Bone marrow aspirate smear; brightfield microscopy, 40× oil immersion:
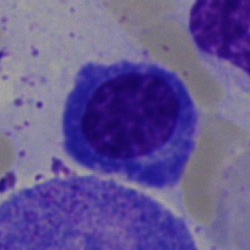 Specimen: bone marrow smear.
Classification: erythroblast.